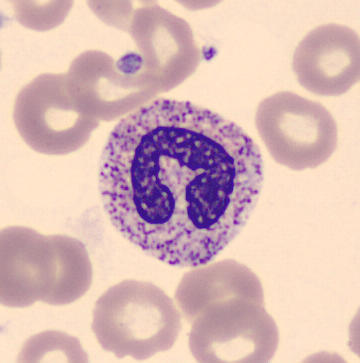Cell type — band-form neutrophil. Preparation: Peripheral blood smear; automated cell imaging (CellaVision DM96); single-cell crop.